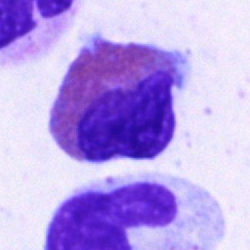

Showing an eosinophil.